Brightfield, 40× oil-immersion objective; bone marrow smear
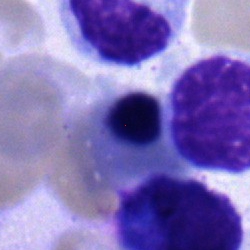

The cell is erythroblast.